Bone marrow smear: 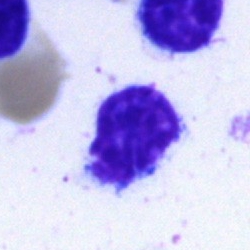
Impression — artefact.